Bone marrow smear · field centered on one cell — 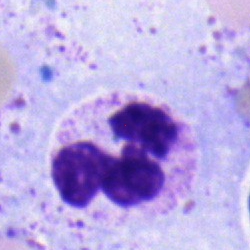Q: What is shown here?
A: Neutrophil (segmented).